Bone marrow aspirate smear. Single-cell crop — 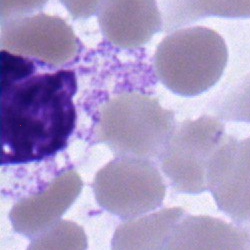

Cell = band neutrophil.